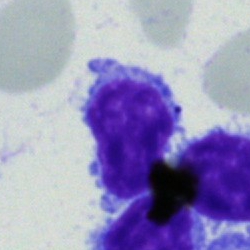
Lymphocyte.